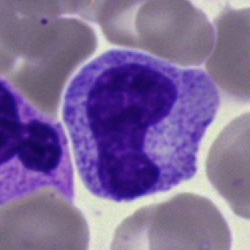
Bone marrow smear showing a stab cell.